Bone marrow smear. Field centered on one cell — 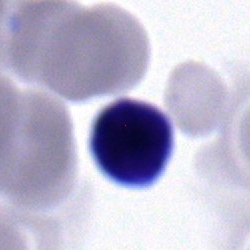 The cell shown is a lymphocyte.